Bone marrow smear:
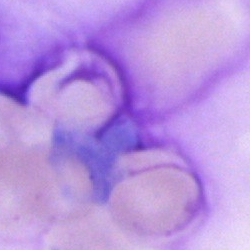
Morphology consistent with an artifact.